Cell of interest centered in the field · peripheral blood film
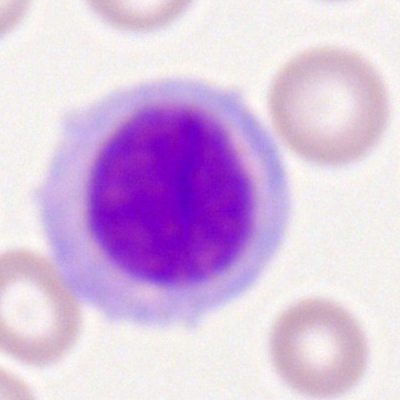

A monocyte.